Peripheral blood smear; cell of interest centered in the field; Romanowsky-type stain.
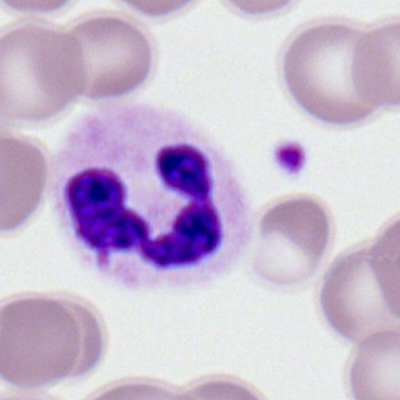 Cell at the center identified as a polymorphonuclear neutrophil.